Bone marrow smear.
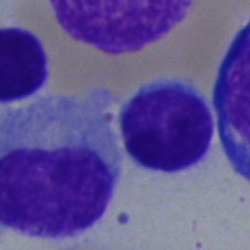Specimen: bone marrow smear.
Cell type: lymphocyte.
Lineage: lymphoid.